Bone marrow aspirate smear. 250×250 px
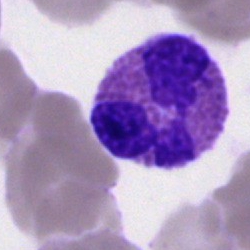 Impression — eosinophil.